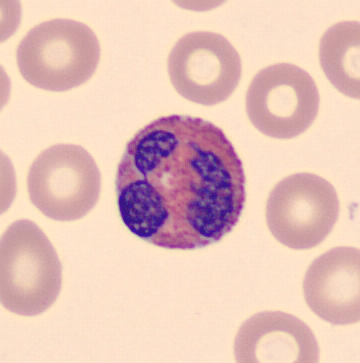
Preparation: 360×363 px. Field centered on one cell. Peripheral blood smear.
Morphological class — eosinophilic granulocyte.